Brightfield microscopy, 40× oil immersion · bone marrow smear: 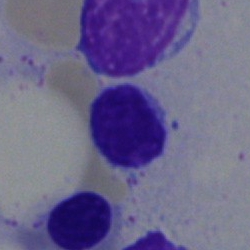
A lymphocyte.